250×250; bone marrow smear
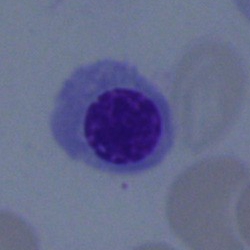

Morphology consistent with a nucleated red cell.